Bone marrow smear; cell of interest centered in the field
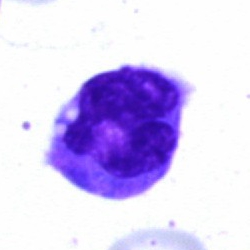

Classification = monocyte.